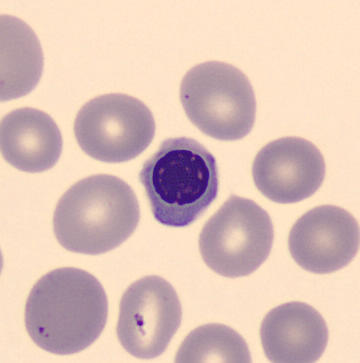

This is a nucleated red cell.
Image: Peripheral blood smear.